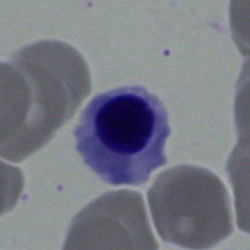 Morphology → normoblast.